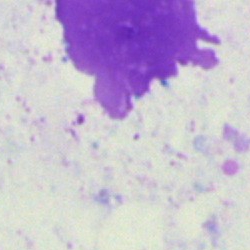

The cell type is artefact.